Image size 400×400 · peripheral blood smear — 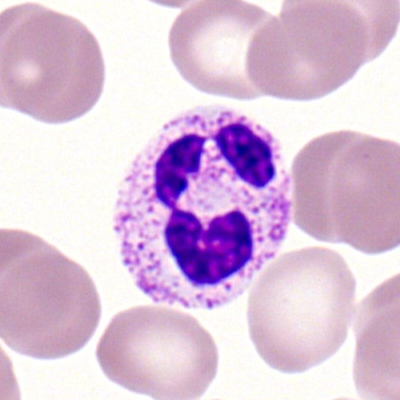
Specimen: peripheral blood film.
Classification: segmented neutrophil.
Lineage: myeloid.